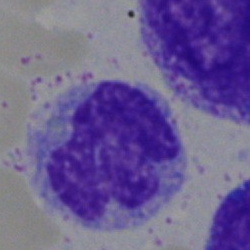Impression — monocyte.